Bone marrow aspirate smear
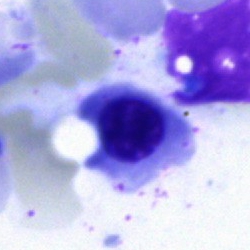
Morphology — normoblast.